Bone marrow smear.
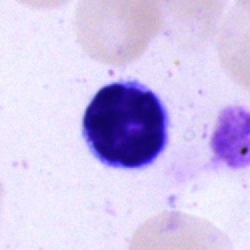Lymphocyte.